Bone marrow smear. 40× objective, oil immersion — 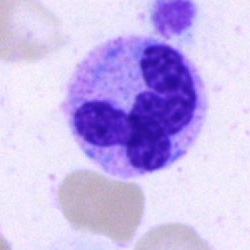Q: Identify the cell.
A: Segmented neutrophil.